Bone marrow smear · May-Grünwald-Giemsa stain:
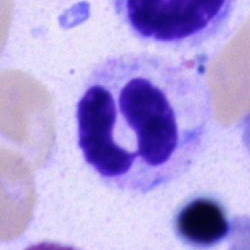 Classification — neutrophil (segmented).